Brightfield, 40× oil-immersion objective. May-Grünwald-Giemsa stain. Bone marrow smear: 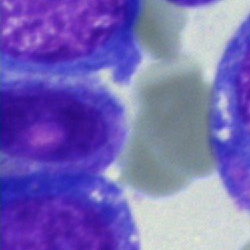Q: What is the morphological classification of this cell?
A: An unidentifiable cell.